Bone marrow smear
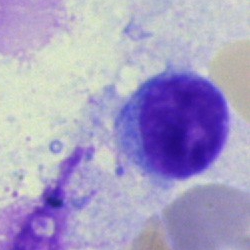
Showing a lymphocyte.